Bone marrow smear
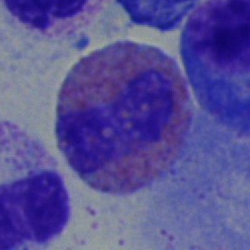 An eosinophil.